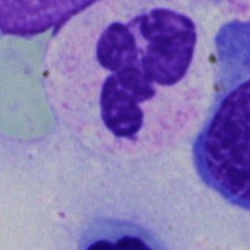

Morphological class = segmented neutrophil.